MGG-stained. Bone marrow smear:
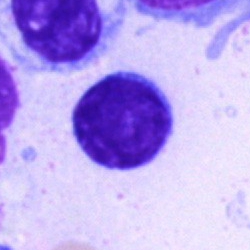
Classification — lymphocyte.